Brightfield microscopy, 40× oil immersion · 250×250 · bone marrow smear:
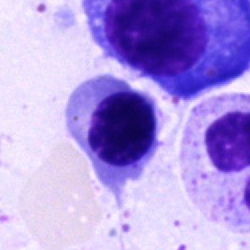 Morphology consistent with a nucleated red blood cell.